Peripheral blood smear:
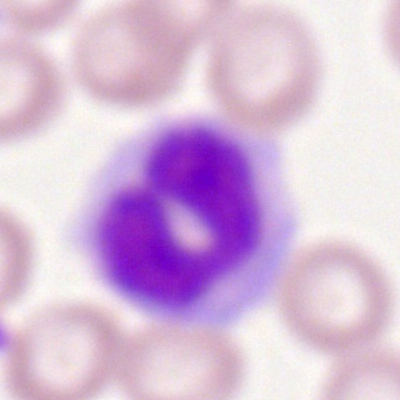 Classification — monocyte.